Bone marrow aspirate smear: 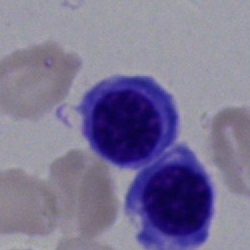Morphology consistent with a normoblast.